Bone marrow smear
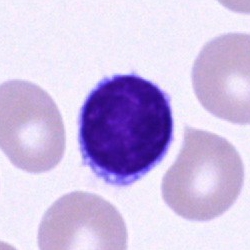

This is a lymphocyte.